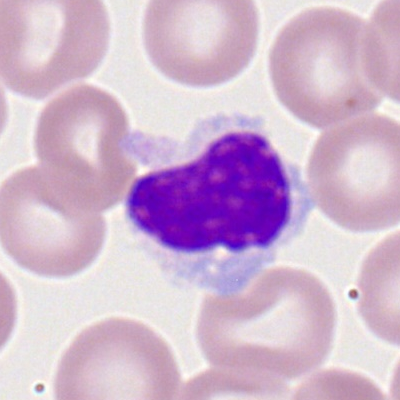
Impression — lymphocyte.